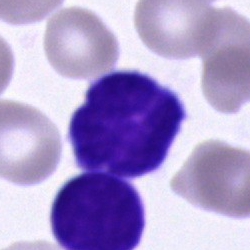Specimen: bone marrow smear.
Cell type: lymphocyte.